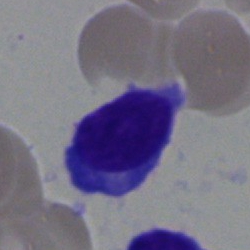 Q: Identify the cell.
A: Plasma cell.